Bone marrow smear. Field centered on one cell.
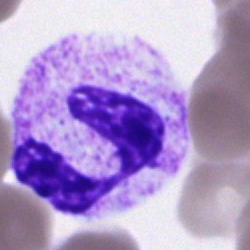Neutrophil (segmented).